Bone marrow smear · image size 250×250: 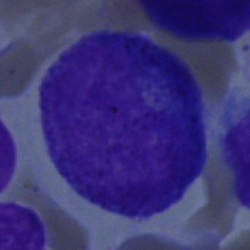
Cell: promyelocyte.